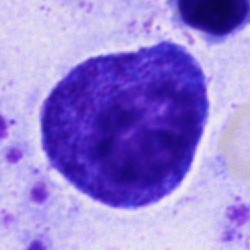Impression — progranulocyte.